Bone marrow smear. Image size 250×250 — 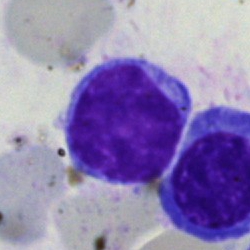 A lymphocyte.